Bone marrow smear; image size 250×250 — 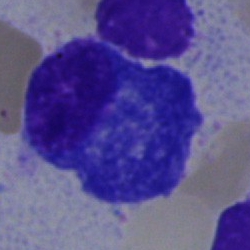

Morphological class: plasmacyte.